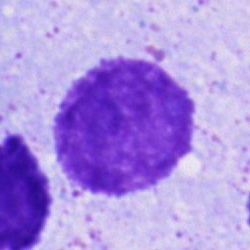

An artefact.